Bone marrow aspirate smear.
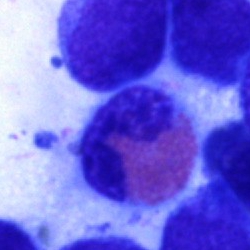Impression — eosinophilic granulocyte.